Bone marrow aspirate smear — 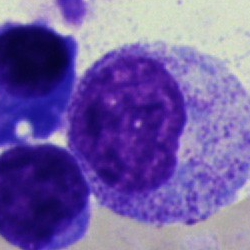

Specimen: bone marrow aspirate smear.
Classification: metamyelocyte.